Bone marrow aspirate smear.
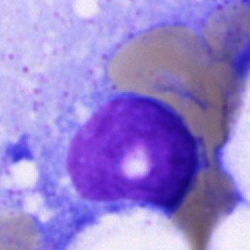 Specimen: bone marrow smear.
Morphological class: blast.